Pappenheim-stained · bone marrow smear: 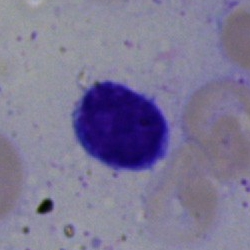 Cell at the center identified as a lymphocyte.